Bone marrow aspirate smear.
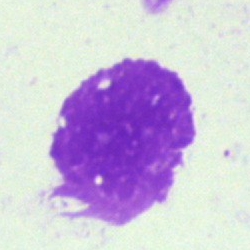 Cell at the center identified as an artefact.